Bone marrow aspirate smear.
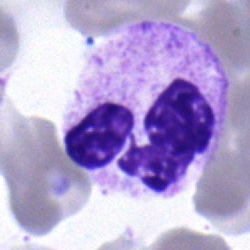Q: What is the morphological classification of this cell?
A: Segmented neutrophil.